40× objective, oil immersion · bone marrow aspirate smear — 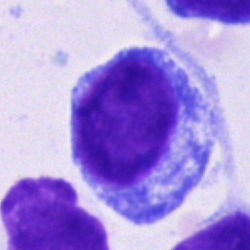
{"cell_type": "progranulocyte"}